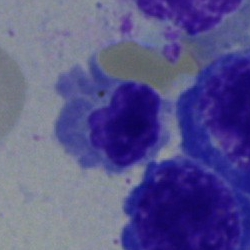 Showing a nucleated red blood cell.